250×250 px. Bone marrow smear — 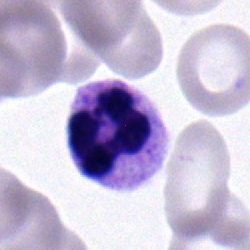

Q: What is the morphological classification of this cell?
A: It is a segmented neutrophil.